Bone marrow aspirate smear · 250×250 px · field centered on one cell:
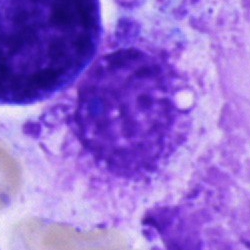 Cell type — artifact.